Bone marrow smear.
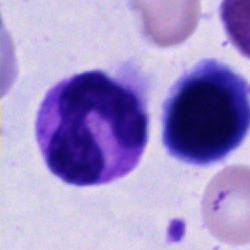 This is a neutrophil (band).